Bone marrow aspirate smear; single-cell crop: 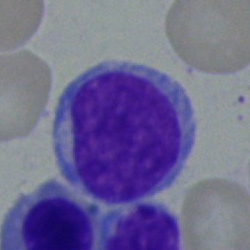
Showing a lymphocyte.